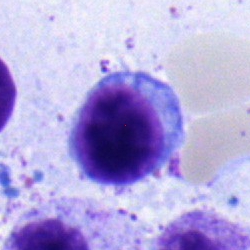

The classification is lymphocyte.